Bone marrow aspirate smear · Pappenheim-stained — 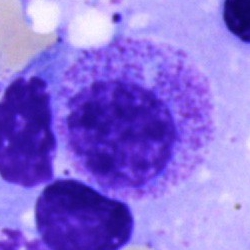 Q: What is the morphological classification of this cell?
A: A myelocyte.